Bone marrow smear — 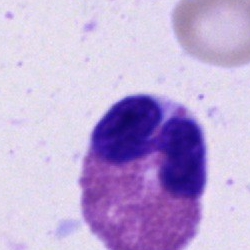 Impression → eosinophil.